40× oil immersion. Bone marrow aspirate smear
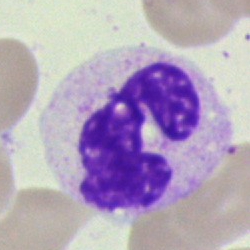 Q: Identify the cell.
A: This is a neutrophil (segmented).